May-Grünwald-Giemsa stain. 250×250. Bone marrow smear — 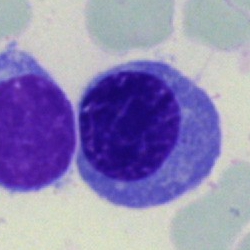 Impression — erythroblast.